Bone marrow aspirate smear. Brightfield, 40× oil-immersion objective:
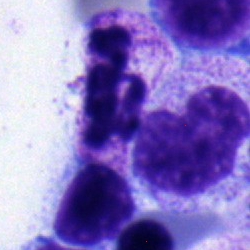Classification = band-form neutrophil.